Single-cell crop; brightfield microscopy, 40× oil immersion; bone marrow smear: 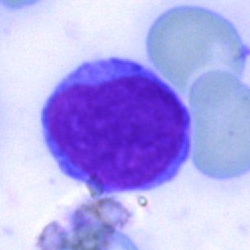

Lymphocyte.